Bone marrow aspirate smear · 40× objective, oil immersion
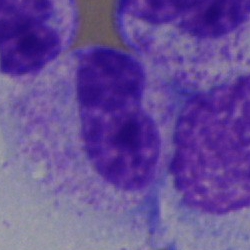Morphology consistent with a neutrophil (band).